Pappenheim-stained · brightfield, 40× oil-immersion objective · bone marrow smear — 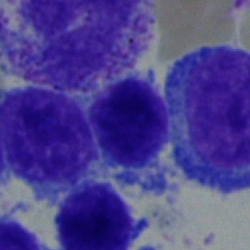 Q: What type of cell is this?
A: Lymphocyte.